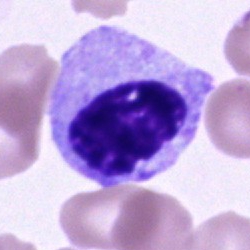 Q: What is shown here?
A: Artefact.